Bone marrow smear: 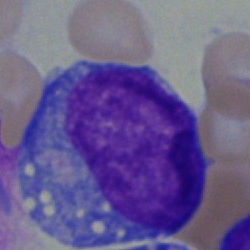

Cell type: blast.